Bone marrow aspirate smear
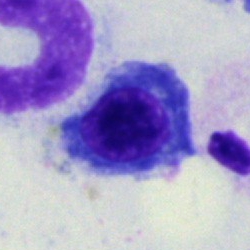 Impression → nucleated red cell.